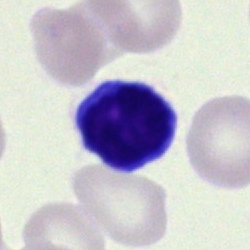
Morphology consistent with a lymphocyte.